Bone marrow smear: 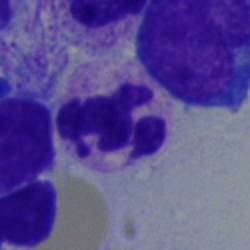
The classification is polymorphonuclear neutrophil.